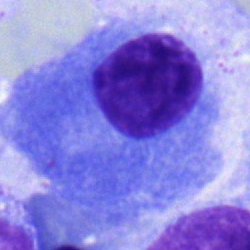
Single-cell crop from a bone marrow smear: plasmacyte.